Bone marrow smear. Pappenheim-stained:
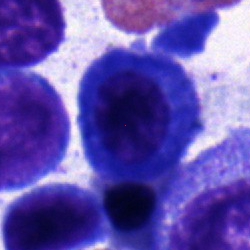 Cell type = plasma cell.